400 by 400 pixels; peripheral blood film.
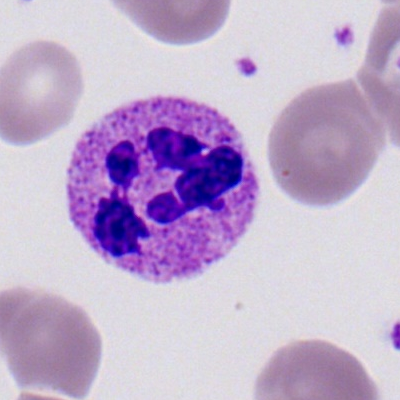Q: What is the morphological classification of this cell?
A: Polymorphonuclear neutrophil.